Peripheral blood film
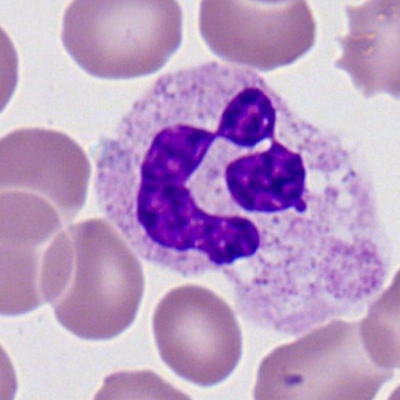
Showing a neutrophil (segmented).